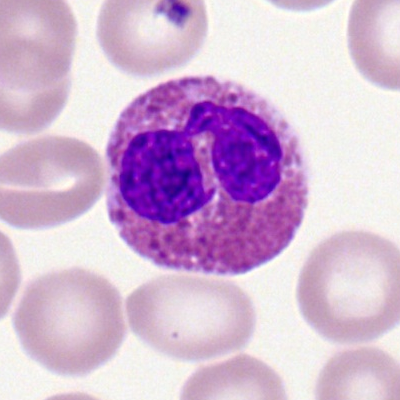Impression — eosinophilic granulocyte.